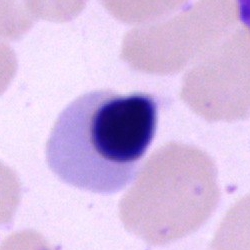
Q: What cell is this?
A: It is an erythroblast.